Pappenheim-stained · bone marrow aspirate smear — 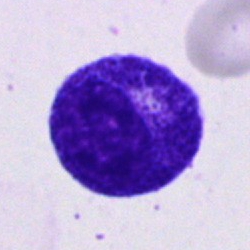
Cell type: promyelocyte.